Bone marrow aspirate smear: 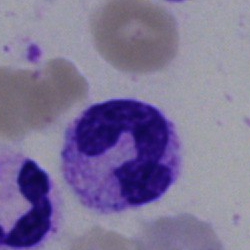

Cell type: segmented neutrophil.